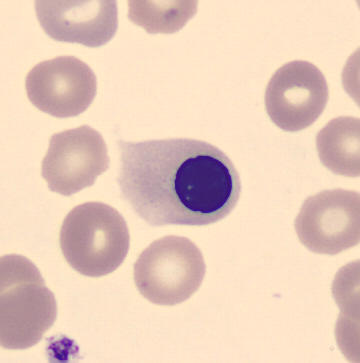
Identified as a normoblast.

May Grünwald-Giemsa stain. Peripheral blood film.